Bone marrow aspirate smear; May-Grünwald-Giemsa/Pappenheim stain; 40× oil immersion:
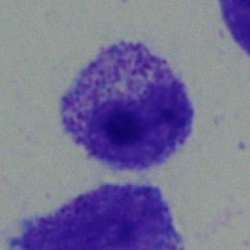

Morphology → myelocyte.